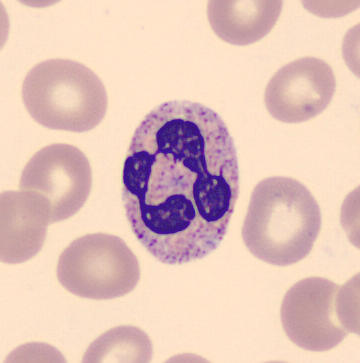Morphology — neutrophil (segmented). Preparation: Cell of interest centered in the field. Peripheral blood film.